Bone marrow aspirate smear. May-Grünwald-Giemsa stain.
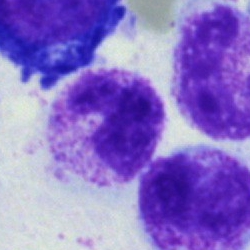 Specimen: bone marrow aspirate smear.
Cell: segmented neutrophil.